Peripheral blood film. Single-cell crop
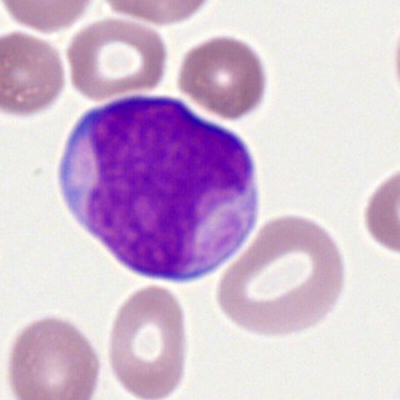{"cell_type": "myeloid blast", "lineage": "myeloid"}